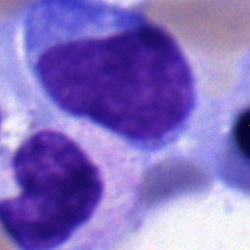

Q: Which cell type is shown here?
A: It is a nucleated red blood cell.